Bone marrow aspirate smear — 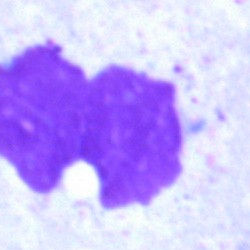

{"cell_type": "artifact"}